Bone marrow smear: 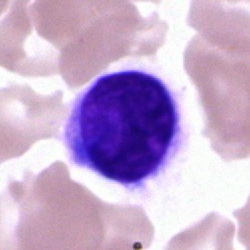Q: Identify the cell.
A: Lymphocyte.